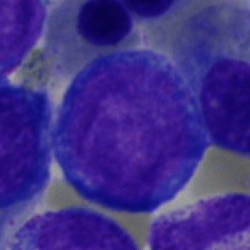Morphology consistent with a blast.